Bone marrow smear.
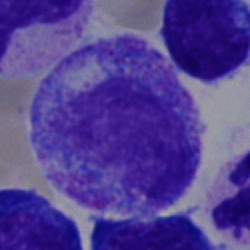Q: Which cell type is shown here?
A: A promyelocyte.